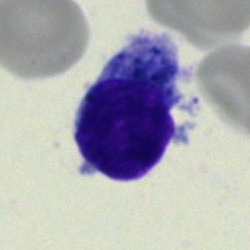 Bone marrow aspirate smear, cell at the center — lymphocyte.